Brightfield microscopy, 40× oil immersion; bone marrow aspirate smear; image size 250×250:
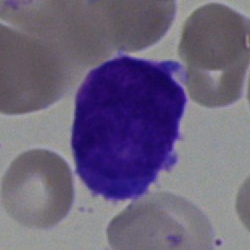 Classification — promyelocyte.